Bone marrow smear — 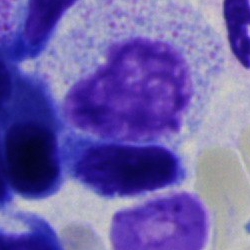Specimen: bone marrow smear.
Morphological class: myelocyte.
Lineage: myeloid.